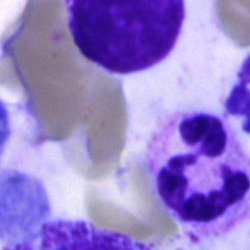Showing a polymorphonuclear neutrophil.